Bone marrow aspirate smear. Brightfield, 40× oil-immersion objective — 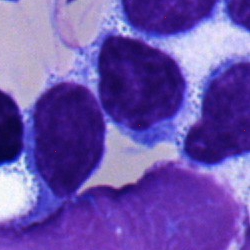The cell shown is a lymphocyte.